Bone marrow aspirate smear; 40× objective, oil immersion:
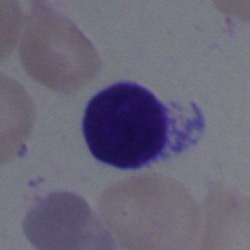
{"cell_type": "lymphocyte"}